Bone marrow smear
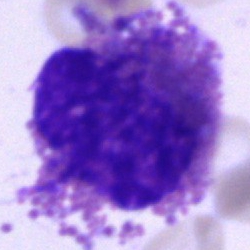
Q: What is shown here?
A: It is an artifact.